Peripheral blood film: 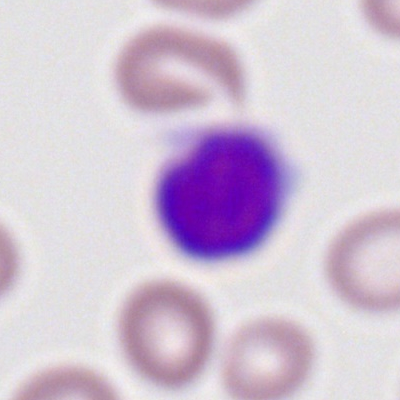
Q: What is shown here?
A: This is a lymphocyte.